May-Grünwald-Giemsa stain · 250×250 · bone marrow smear.
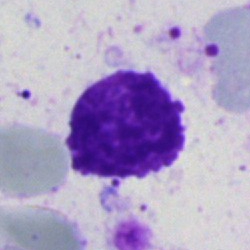

Classification: artefact.